Bone marrow smear.
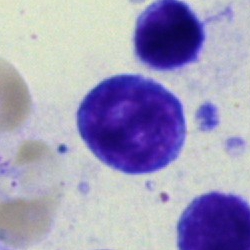 {"cell_type": "lymphocyte", "lineage": "lymphoid"}